Bone marrow smear — 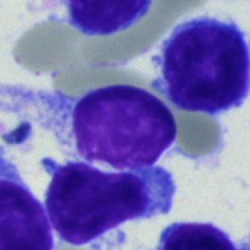Q: Identify the cell.
A: It is a lymphocyte.